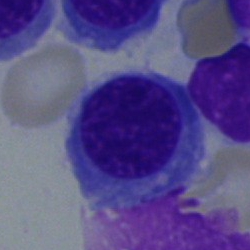

Q: What type of cell is this?
A: A nucleated red cell.